Cell of interest centered in the field · bone marrow smear
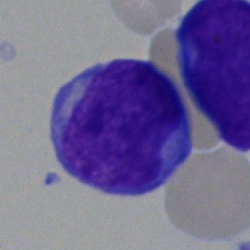
The cell is blast.